40× oil immersion. Bone marrow aspirate smear.
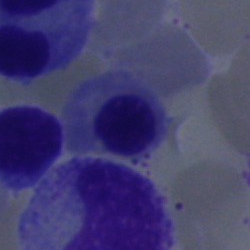
Specimen: bone marrow aspirate smear.
Morphological class: nucleated red cell.
Lineage: erythroid.